Bone marrow aspirate smear; 250×250 px — 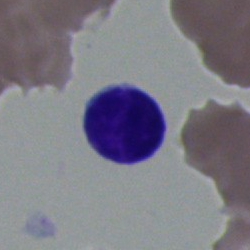
Morphological class = lymphocyte.